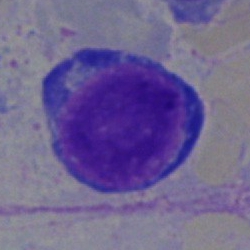Specimen: bone marrow smear.
Cell: pronormoblast.